MGG-stained · bone marrow aspirate smear.
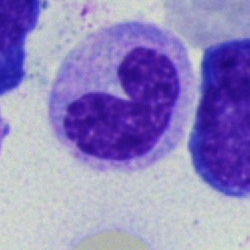This is a stab cell.